Bone marrow aspirate smear. May-Grünwald-Giemsa stain — 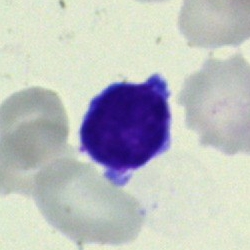{"cell_type": "lymphocyte", "lineage": "lymphoid"}